Peripheral blood film
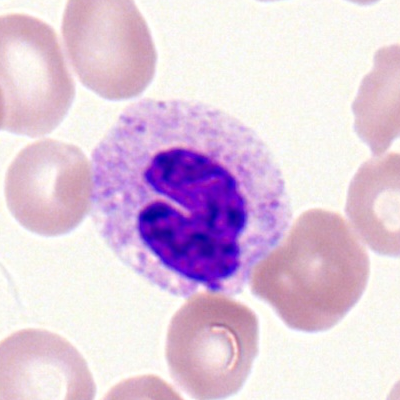

Specimen: peripheral blood film.
Cell: segmented neutrophil.
Lineage: myeloid.